Bone marrow aspirate smear
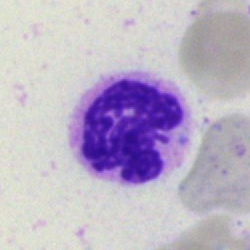 A polymorphonuclear neutrophil.